40× objective, oil immersion · bone marrow aspirate smear · cropped around one cell
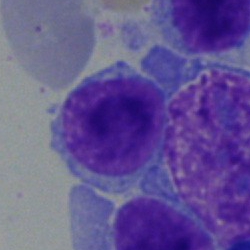
Cell at the center identified as a lymphocyte.